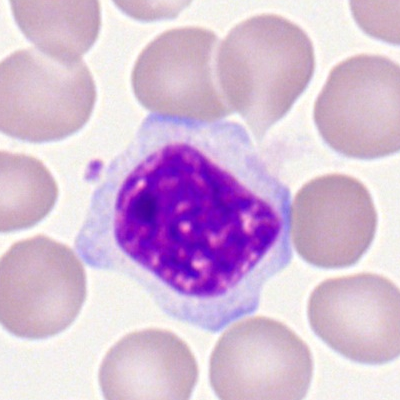 Cell = typical lymphocyte.